Single-cell crop · brightfield, 40× oil-immersion objective · bone marrow aspirate smear: 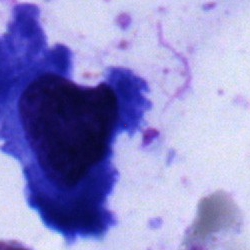
Cell at the center identified as a plasmacyte.